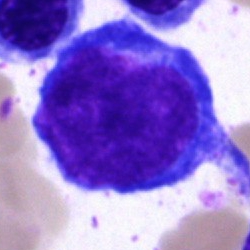 {"cell_type": "proerythroblast", "lineage": "erythroid"}